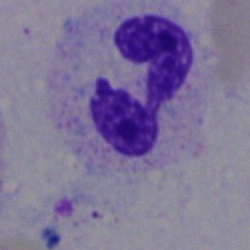Impression → segmented neutrophil.